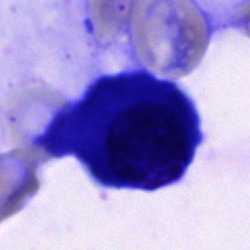Morphology — plasmacyte.